40× oil immersion; field centered on one cell; bone marrow smear
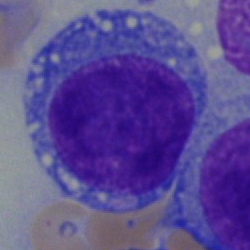 Cell type = blast.